Bone marrow aspirate smear:
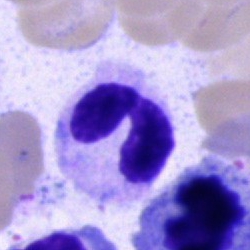

Cell type — band neutrophil.